Peripheral blood film
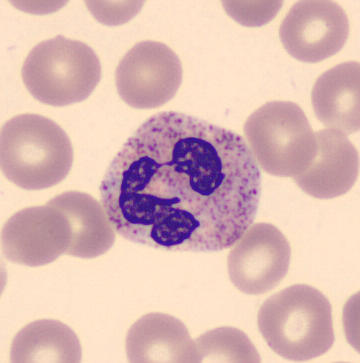
Specimen: peripheral blood film.
Classification: segmented neutrophil.